Romanowsky stain; peripheral blood film; cell of interest centered in the field.
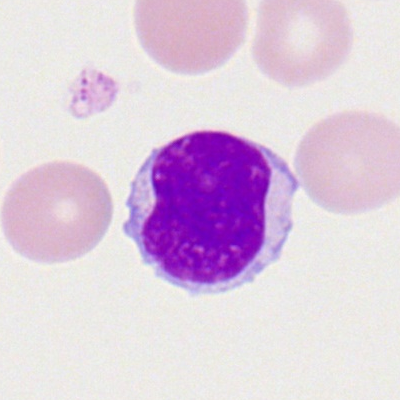
Specimen: peripheral blood film.
Morphological class: typical lymphocyte.
Lineage: lymphoid.